Bone marrow aspirate smear:
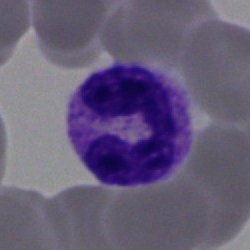The cell is polymorphonuclear neutrophil.